Bone marrow aspirate smear
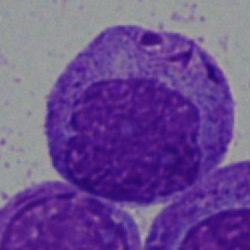The morphological class is blast.